Bone marrow aspirate smear — 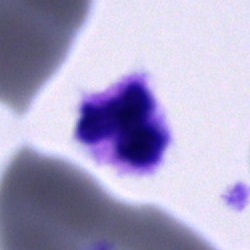 A polymorphonuclear neutrophil.